May-Grünwald-Giemsa/Pappenheim stain · bone marrow smear
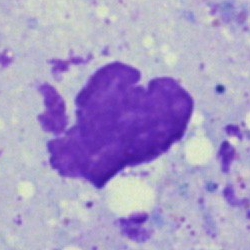 Cell = artifact.